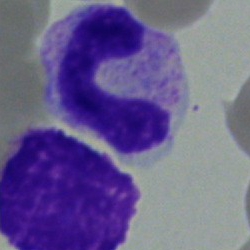 Morphology consistent with a neutrophil (band).